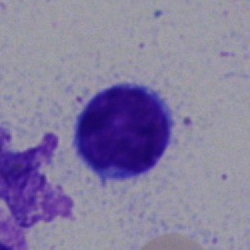 Bone marrow aspirate smear, cell at the center — lymphocyte.